Bone marrow aspirate smear:
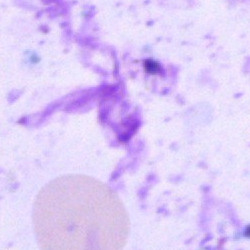

Specimen: bone marrow aspirate smear.
Morphological class: artefact.